100× oil immersion. Peripheral blood film:
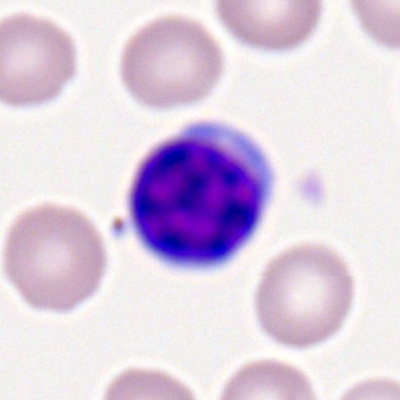 Classification: lymphocyte.